Bone marrow aspirate smear
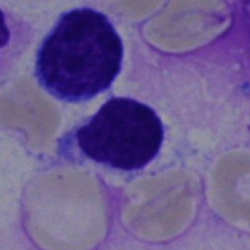 Showing a lymphocyte.